Bone marrow smear — 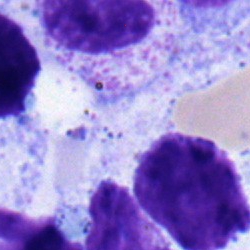This is a band neutrophil.